Bone marrow aspirate smear. Brightfield microscopy, 40× oil immersion — 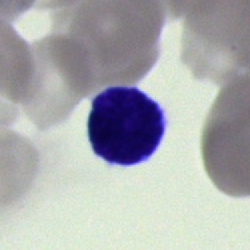Impression → unidentifiable cell.